May-Grünwald-Giemsa stain; bone marrow aspirate smear; 250×250 px.
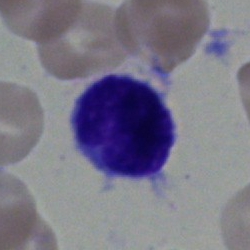
Classification: lymphocyte.